Bone marrow aspirate smear
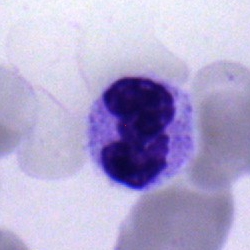
The cell is neutrophil (segmented).